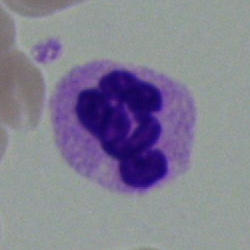

Specimen: bone marrow aspirate smear.
Classification: neutrophil (segmented).
Lineage: myeloid.